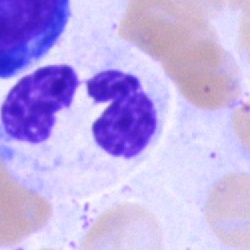Impression → neutrophil (segmented).